Peripheral blood film: 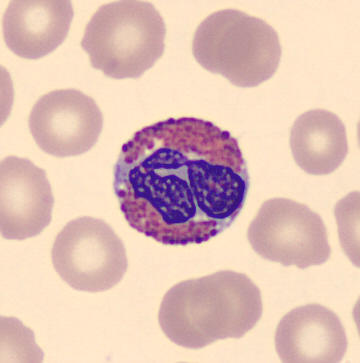An eosinophil.